Bone marrow smear.
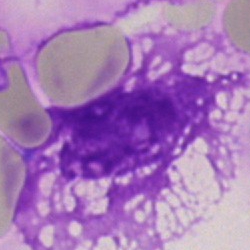 An artefact.